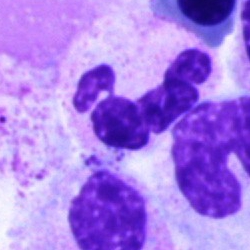Showing a neutrophil (segmented).